Bone marrow smear: 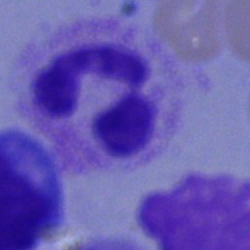Impression — polymorphonuclear neutrophil.